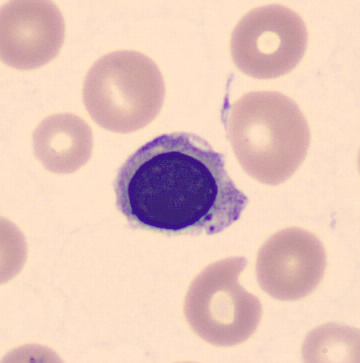

Q: Identify the cell.
A: This is a nucleated red blood cell. Preparation: Peripheral blood film; MGG-stained.